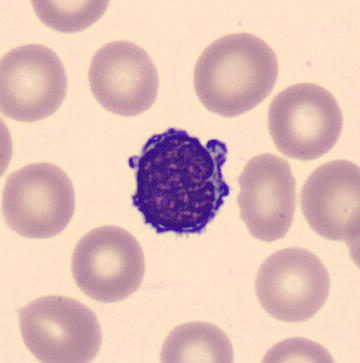The cell type is lymphocyte.